Bone marrow smear · May-Grünwald-Giemsa/Pappenheim stain · single-cell crop: 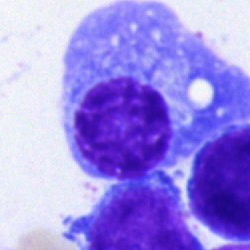Specimen: bone marrow aspirate smear.
Morphological class: plasmacyte.